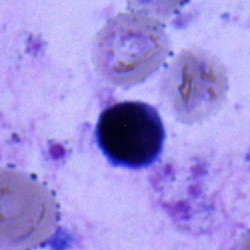A lymphocyte on a bone marrow smear.